Cropped around one cell. 40× objective, oil immersion. Bone marrow smear
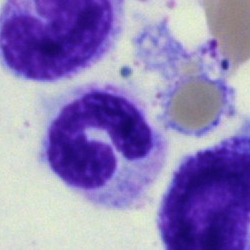 Morphological class: band-form neutrophil.